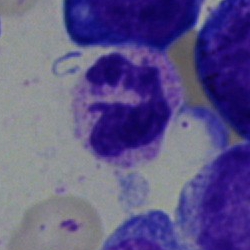 The cell shown is a neutrophil (segmented).